Bone marrow aspirate smear; 250×250 px:
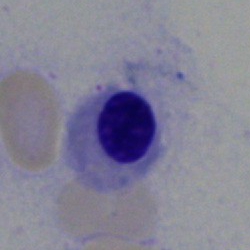
Morphology consistent with a nucleated red cell.